Peripheral blood smear
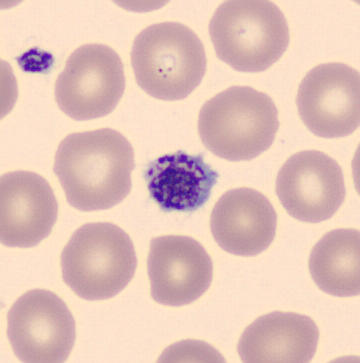Identified as a platelet (thrombocyte).